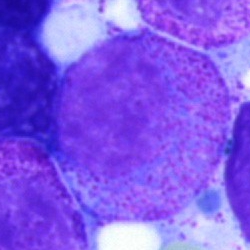

Impression → myelocyte.